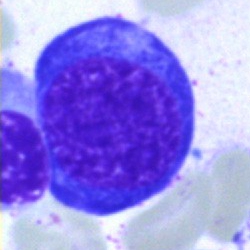

Cell type = nucleated red cell.